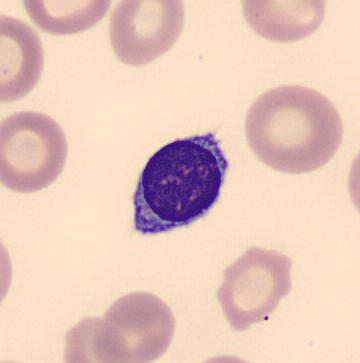
Specimen: peripheral blood smear.
Cell: lymphocyte.
Lineage: lymphoid.